Bone marrow aspirate smear; 250×250.
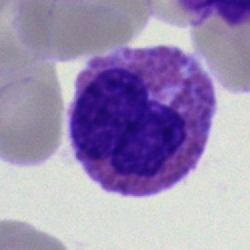The cell shown is an eosinophil.